Bone marrow smear — 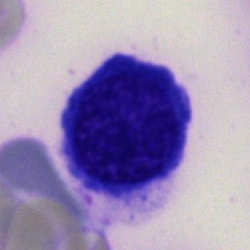
The morphological class is artifact.